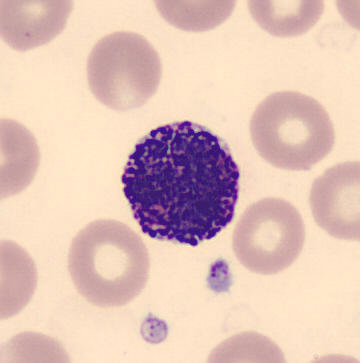

Q: What is the morphological classification of this cell?
A: This is a basophil.